Bone marrow smear: 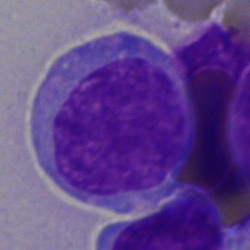

Morphological class = blast cell.